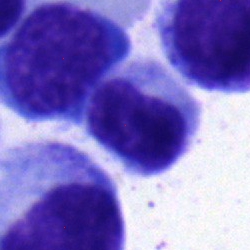
Cell type = metamyelocyte.